Cropped around one cell. Peripheral blood smear:
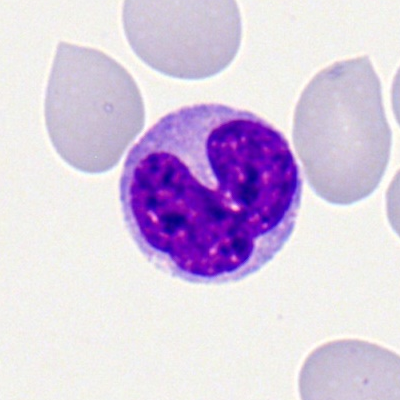 Cell type: monocyte.